Bone marrow aspirate smear
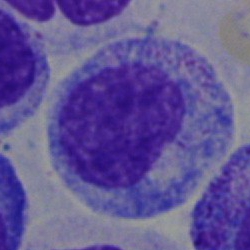 Promyelocyte.